Bone marrow aspirate smear. Cropped around one cell. 40× oil immersion — 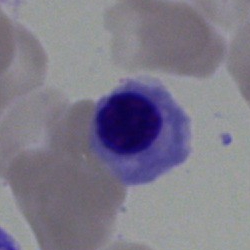

Specimen: bone marrow aspirate smear.
Cell type: nucleated red blood cell.
Lineage: erythroid.